40× objective, oil immersion · bone marrow smear · single-cell crop.
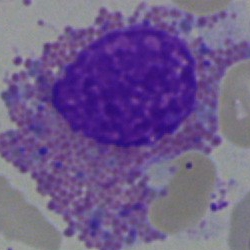 This is an eosinophil.